100× oil immersion; Romanowsky stain; peripheral blood smear.
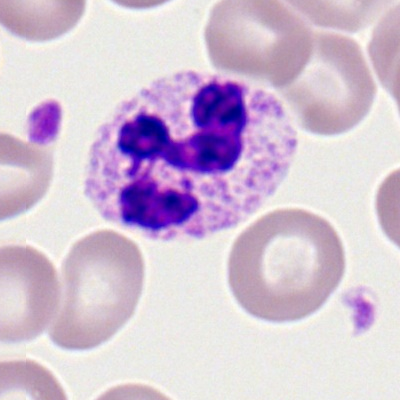
Classification = neutrophil (segmented).